Bone marrow smear. 250×250 px:
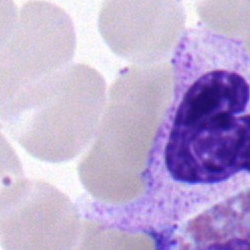

Classification: band neutrophil.